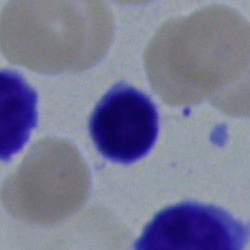
Cell at the center identified as a lymphocyte.